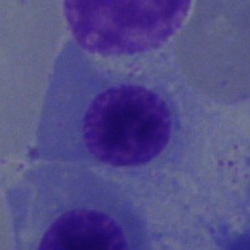Normoblast.